Peripheral blood smear · imaged on a CellaVision DM96 analyser · field centered on one cell.
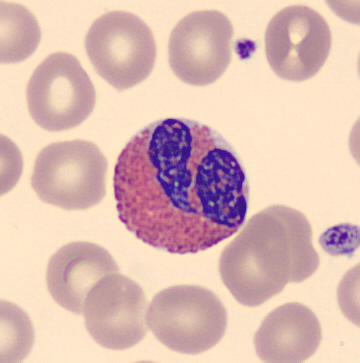Specimen: peripheral blood smear.
Cell: eosinophil.
Lineage: myeloid.